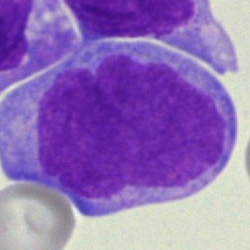Bone marrow aspirate smear, cell at the center — blast cell.